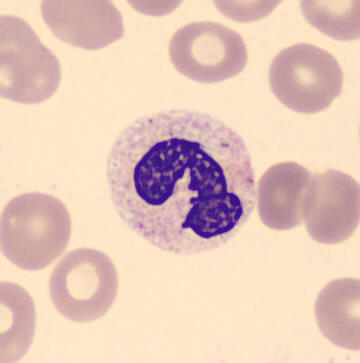 Showing a segmented neutrophil.